Bone marrow smear: 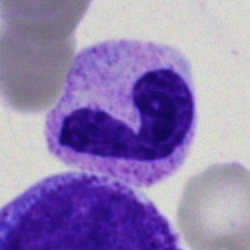 The cell type is segmented neutrophil.